Peripheral blood smear — 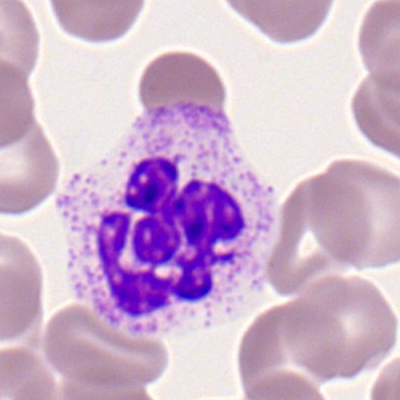

Impression — neutrophil (segmented).